Bone marrow aspirate smear.
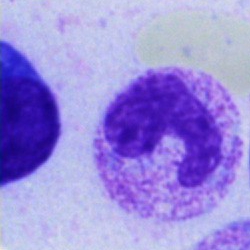
This is a segmented neutrophil.